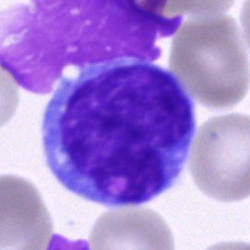 Monocyte.